Bone marrow smear. 250×250:
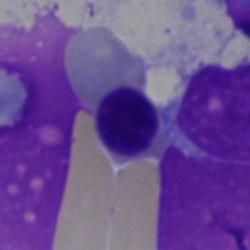The cell shown is an erythroblast.